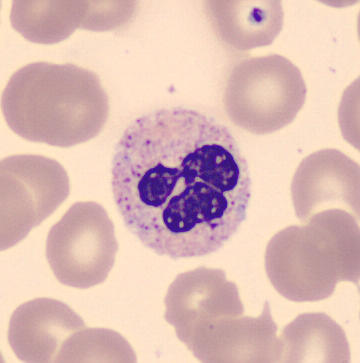 Cell type = polymorphonuclear neutrophil. Peripheral blood film.